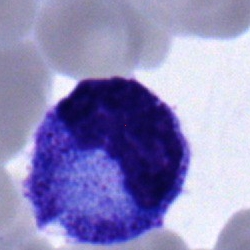This is a promyelocyte.